Bone marrow smear — 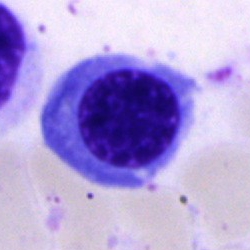
A nucleated red cell.